40× objective, oil immersion; bone marrow smear:
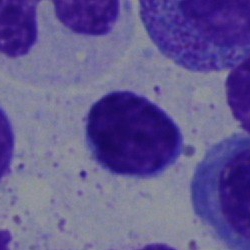 The morphological class is lymphocyte.